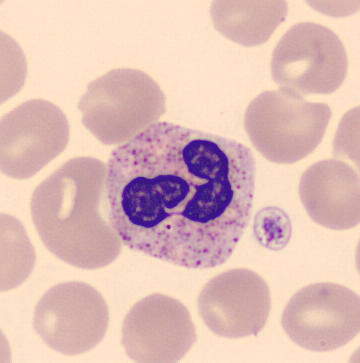
A polymorphonuclear neutrophil. Image: Peripheral blood film.